40× objective, oil immersion · bone marrow smear · Pappenheim-stained — 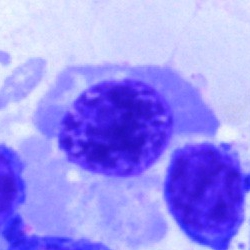 {"cell_type": "normoblast", "lineage": "erythroid"}